Bone marrow smear
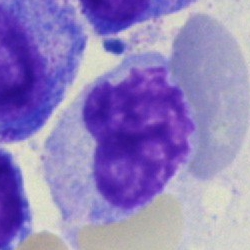Cell type: metamyelocyte.